Bone marrow smear; 40× oil immersion:
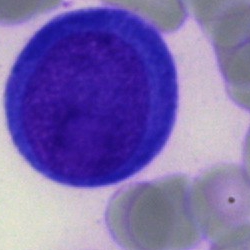

Specimen: bone marrow aspirate smear.
Cell type: proerythroblast.
Lineage: erythroid.